Bone marrow aspirate smear: 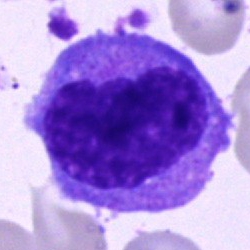 {"cell_type": "monocyte", "lineage": "myeloid"}